Field centered on one cell · bone marrow aspirate smear · 40× oil immersion — 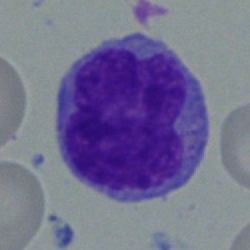

Specimen: bone marrow aspirate smear.
Cell: blast.